250×250 · bone marrow aspirate smear · brightfield, 40× oil-immersion objective.
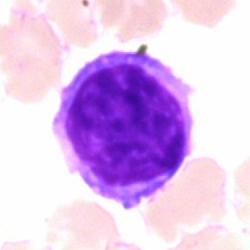Specimen: bone marrow aspirate smear.
Morphological class: lymphocyte.
Lineage: lymphoid.